Bone marrow aspirate smear.
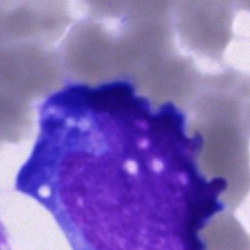Specimen: bone marrow smear.
Morphological class: blast.